Single-cell crop; bone marrow aspirate smear — 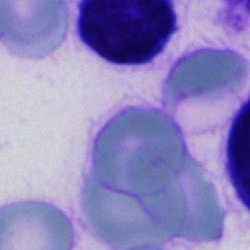Cell type = artifact.